May-Grünwald-Giemsa/Pappenheim stain; bone marrow aspirate smear; 40× oil immersion
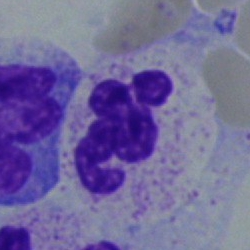
Classification: neutrophil (segmented).